May-Grünwald-Giemsa/Pappenheim stain · bone marrow aspirate smear
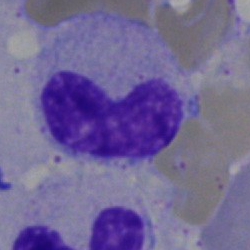 Q: What is the morphological classification of this cell?
A: It is a neutrophil (band).